Brightfield, 40× oil-immersion objective · MGG-stained · bone marrow smear
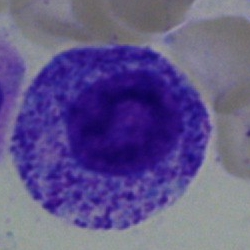Myelocyte.